Brightfield, 40× oil-immersion objective · bone marrow smear · May-Grünwald-Giemsa stain
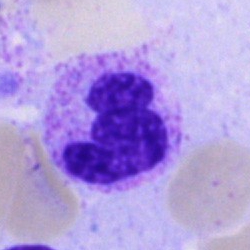 Impression → polymorphonuclear neutrophil.